Bone marrow aspirate smear
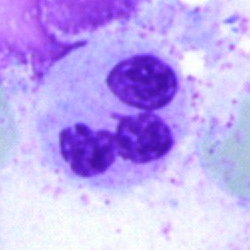 Specimen: bone marrow aspirate smear.
Cell type: segmented neutrophil.
Lineage: myeloid.